Bone marrow smear: 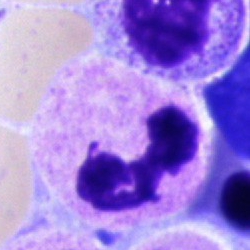 Cell at the center identified as a neutrophil (segmented).